Bone marrow smear; cell of interest centered in the field:
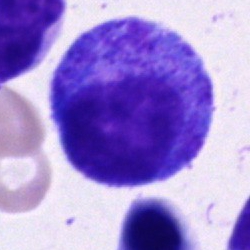{"cell_type": "progranulocyte"}